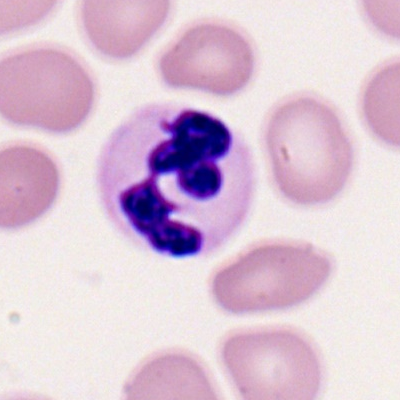
Q: Identify the cell.
A: Polymorphonuclear neutrophil.